Cell of interest centered in the field. Bone marrow aspirate smear.
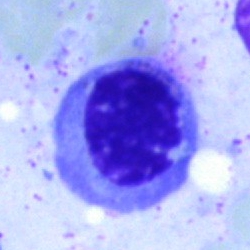

Cell type = normoblast.